Bone marrow aspirate smear: 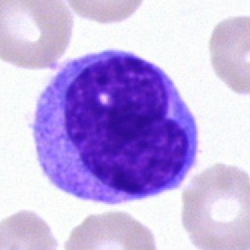Cell at the center identified as a monocyte.